Bone marrow smear: 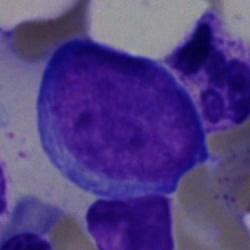
Proerythroblast.